Bone marrow smear.
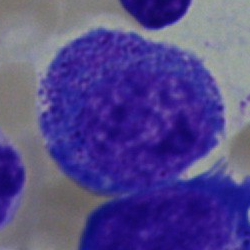

A promyelocyte.